Bone marrow aspirate smear:
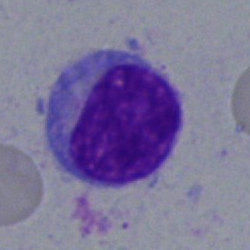
The morphological class is lymphocyte.